Bone marrow smear.
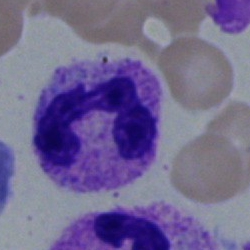

Specimen: bone marrow smear.
Cell type: band-form neutrophil.
Lineage: myeloid.